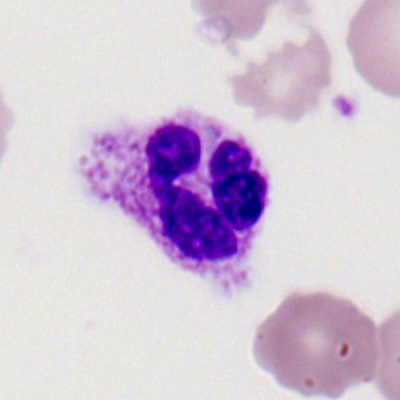A polymorphonuclear neutrophil.